Bone marrow smear. 250×250 — 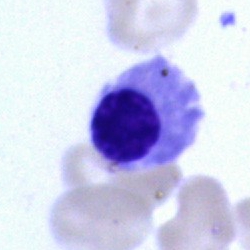Cell type = nucleated red blood cell.